Field centered on one cell. Bone marrow aspirate smear. Pappenheim-stained: 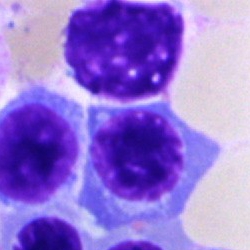 {"cell_type": "normoblast", "lineage": "erythroid"}